Peripheral blood smear. 400×400 px.
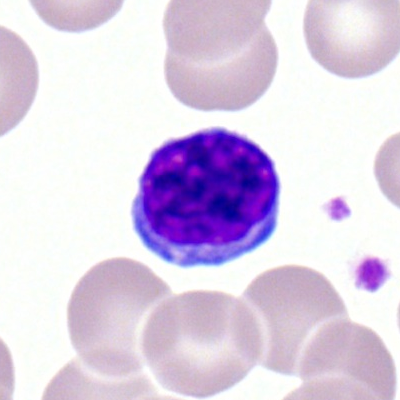 Morphology consistent with a typical lymphocyte.